Bone marrow aspirate smear
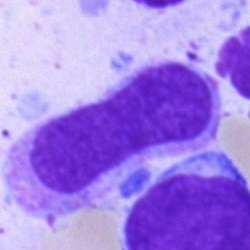

Cell: artefact.